Bone marrow smear:
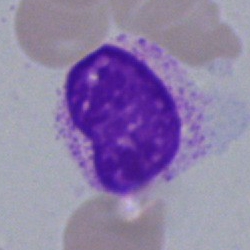Showing an artefact.